Bone marrow aspirate smear. MGG-stained. Cell of interest centered in the field: 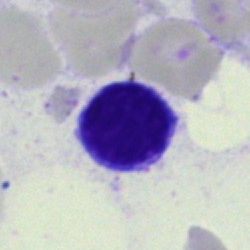

Morphology consistent with a lymphocyte.